Bone marrow aspirate smear — 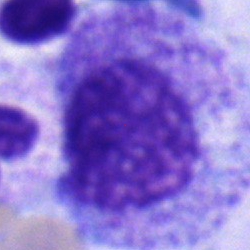
Morphology → progranulocyte.